Bone marrow aspirate smear. Pappenheim-stained:
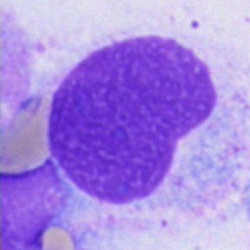 Morphological class: artefact.